Bone marrow smear. 250×250 px — 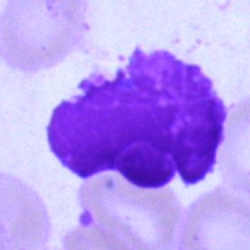 Morphology consistent with an artefact.